Bone marrow smear; 250×250 px — 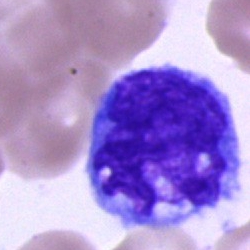
This is a monocyte.